Bone marrow smear: 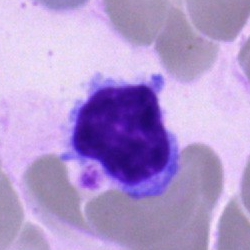

Morphology — lymphocyte.